Bone marrow aspirate smear.
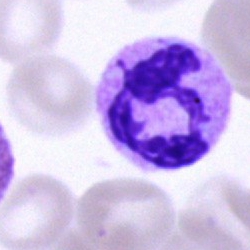

Q: What is shown here?
A: Polymorphonuclear neutrophil.